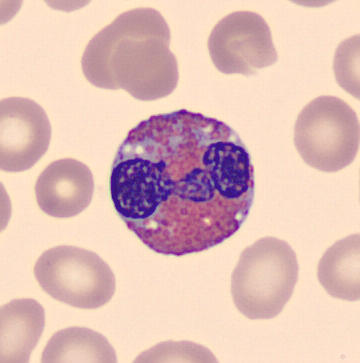

Morphology — eosinophil.